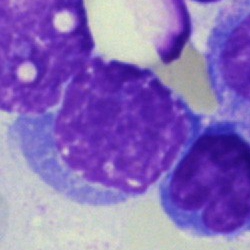

This is an artifact.